M8 digital microscope (Precipoint), 100× oil immersion · peripheral blood film · image size 400×400:
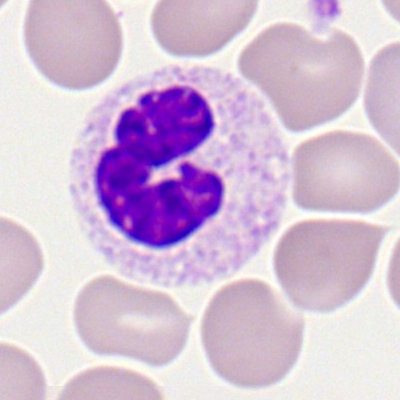

Morphology — neutrophil (band).